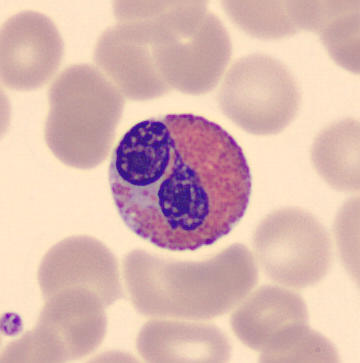

Morphology consistent with an eosinophilic granulocyte. Image: Peripheral blood film.